May-Grünwald-Giemsa stain; bone marrow aspirate smear:
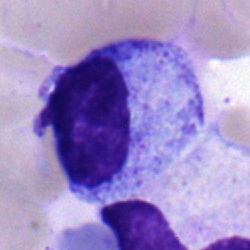 Cell type: myelocyte.